Bone marrow smear: 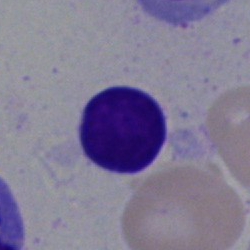 The morphological class is lymphocyte.